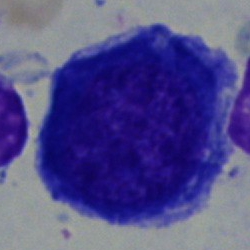 Morphological class = proerythroblast.